May-Grünwald-Giemsa stain · bone marrow aspirate smear
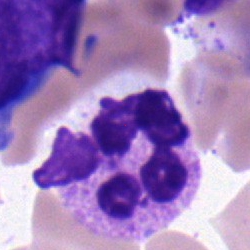 Specimen: bone marrow smear.
Classification: neutrophil (segmented).
Lineage: myeloid.